Bone marrow aspirate smear: 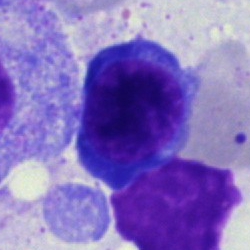
Morphological class = erythroblast.